Peripheral blood film — 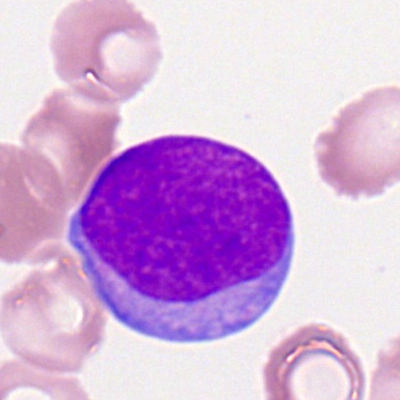The cell type is myeloid blast.